Bone marrow smear:
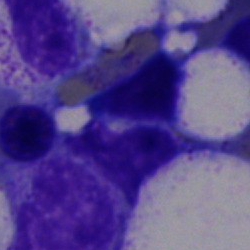
Showing an artefact.